Peripheral blood film. Single-cell crop.
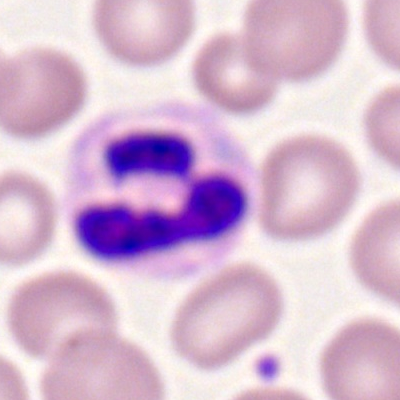 Segmented neutrophil.